Bone marrow aspirate smear:
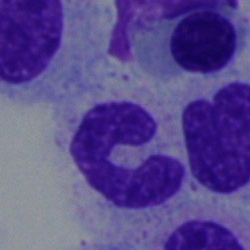
Specimen: bone marrow aspirate smear.
Cell type: neutrophil (band).